Bone marrow aspirate smear.
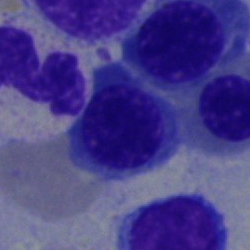 Q: Which cell type is shown here?
A: It is a normoblast.